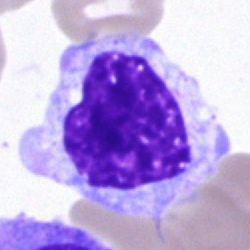Classification — monocyte.